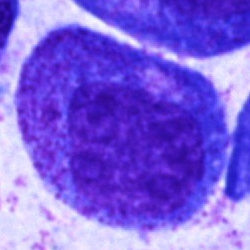

Single-cell crop from a bone marrow smear: progranulocyte.